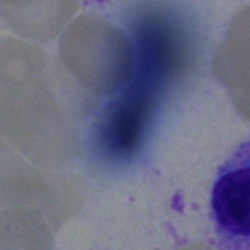 Impression — artefact.